Bone marrow smear · single-cell crop:
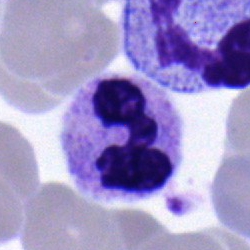

Classification: segmented neutrophil.